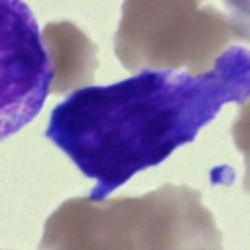
Q: What is the morphological classification of this cell?
A: It is a blast cell.